Bone marrow aspirate smear: 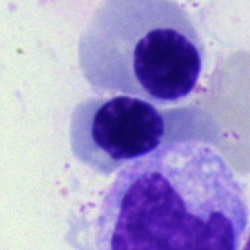
An erythroblast.